Cropped around one cell · bone marrow aspirate smear
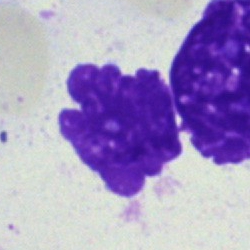

Q: What is shown here?
A: It is an artifact.